Bone marrow aspirate smear.
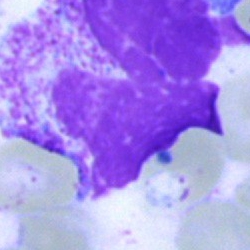
This is an artifact.